Bone marrow smear. Brightfield, 40× oil-immersion objective:
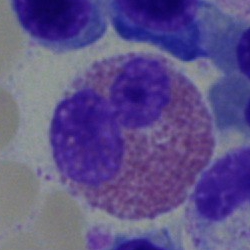
This is an eosinophil.